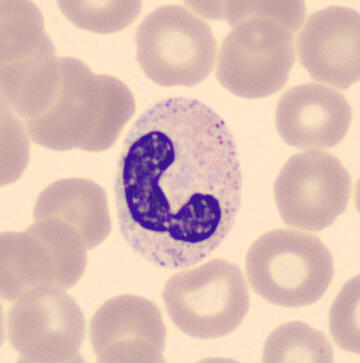

Peripheral blood film.

Morphology consistent with a stab cell.